Image size 250×250; bone marrow aspirate smear.
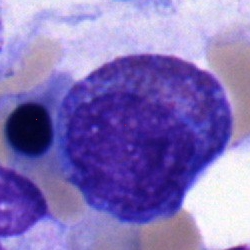

Q: What is the morphological classification of this cell?
A: This is an eosinophil.